Bone marrow aspirate smear.
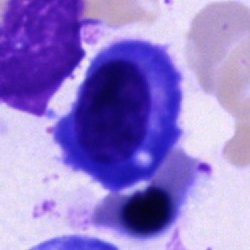

{"cell_type": "plasma cell", "lineage": "lymphoid"}